Bone marrow smear · 250×250 px: 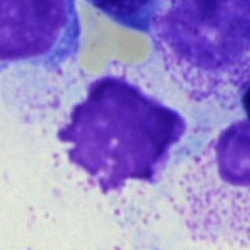
Morphological class — artefact.